Bone marrow aspirate smear
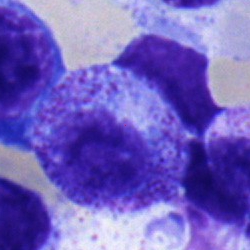 Showing a myelocyte.